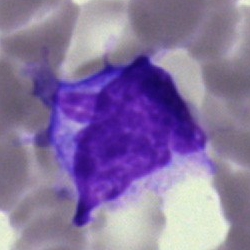

Morphology → artefact.